Bone marrow smear:
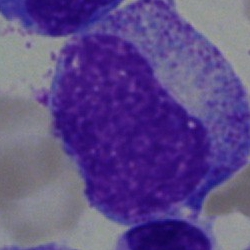 The cell shown is a promyelocyte.